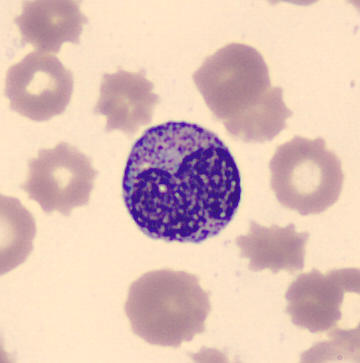

Image: Peripheral blood film. Q: What is shown here?
A: Metamyelocyte.